Brightfield microscopy, 40× oil immersion; image size 250×250; bone marrow aspirate smear:
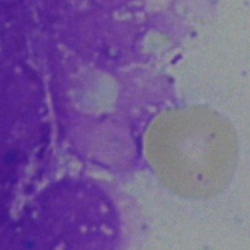

Cell type — artefact.